Bone marrow aspirate smear:
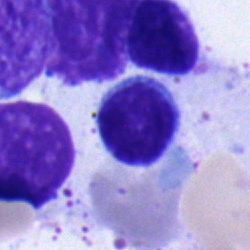A lymphocyte.